Bone marrow aspirate smear
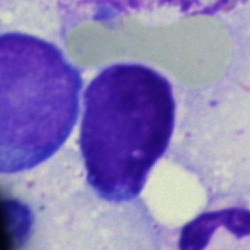Morphology consistent with a lymphocyte.